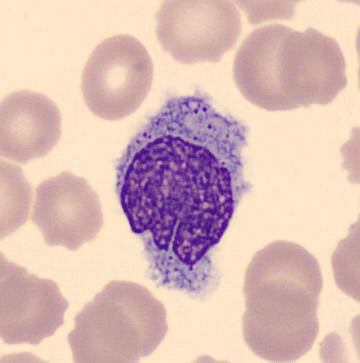 Cell at the center identified as a monocyte. Peripheral blood smear.